400×400 · peripheral blood smear — 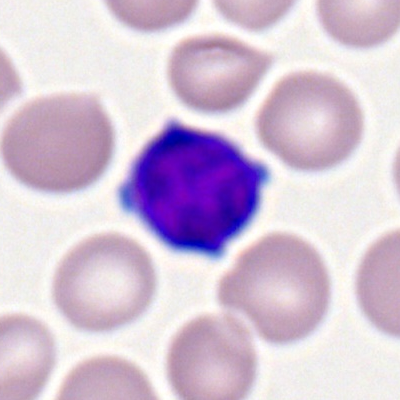Impression → lymphocyte.